Bone marrow smear
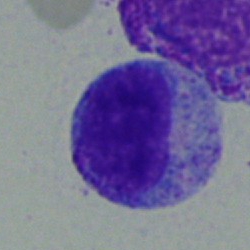 The cell shown is a myelocyte.